Bone marrow smear
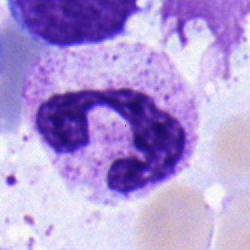
Q: What is shown here?
A: A segmented neutrophil.